Bone marrow smear · May-Grünwald-Giemsa/Pappenheim stain · field centered on one cell:
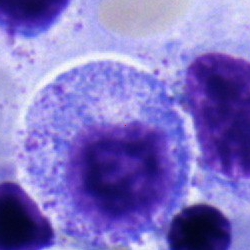 Morphology — promyelocyte.